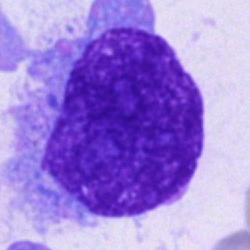Morphology → plasmacyte.